Bone marrow smear. Image size 250×250: 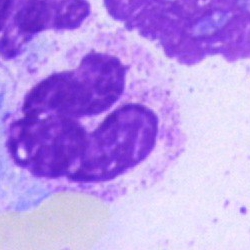

Q: What cell is this?
A: Neutrophil (segmented).